Cell of interest centered in the field. Bone marrow aspirate smear. Pappenheim-stained — 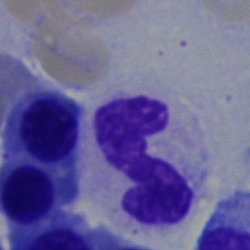

{"cell_type": "neutrophil (band)"}